Bone marrow aspirate smear: 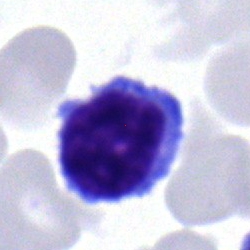
Classification = lymphocyte.